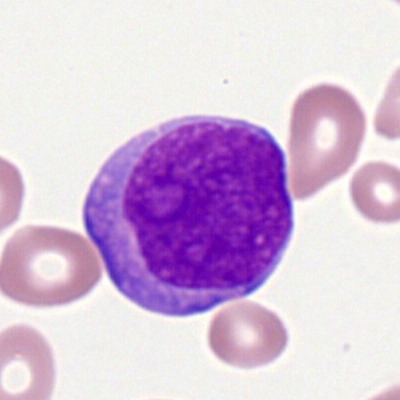 Q: What cell is this?
A: A myeloblast.